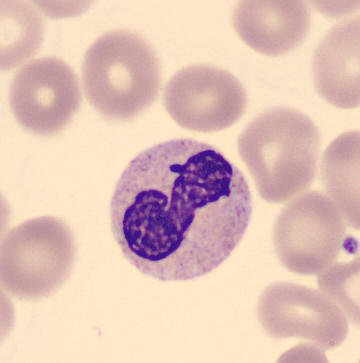

Peripheral blood film.
Q: What cell is this?
A: A band neutrophil.